Bone marrow smear:
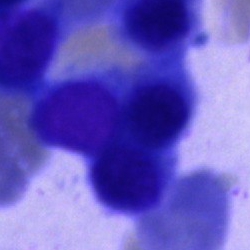
Showing an artefact.